Peripheral blood smear: 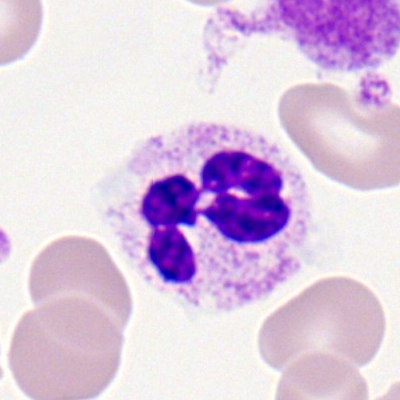
Cell = polymorphonuclear neutrophil.